Bone marrow aspirate smear; Pappenheim-stained; single-cell crop:
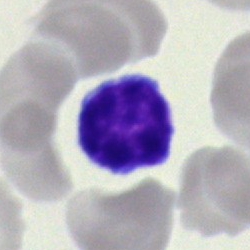Specimen: bone marrow aspirate smear.
Cell: lymphocyte.
Lineage: lymphoid.